Image size 250×250 · bone marrow smear · May-Grünwald-Giemsa stain
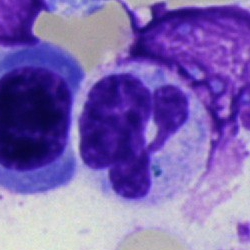
This is a neutrophil (segmented).